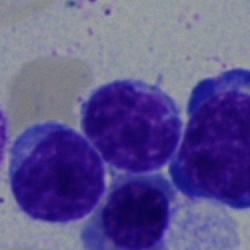Q: Which cell type is shown here?
A: A lymphocyte.